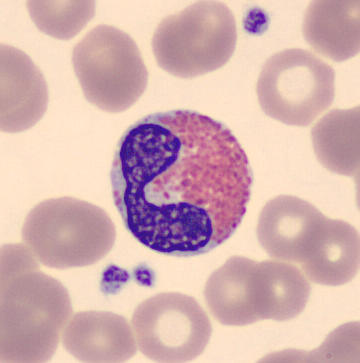
Morphology consistent with an eosinophilic granulocyte.

Image: Peripheral blood film; single-cell crop.